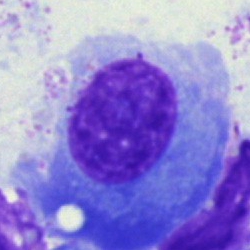 Morphology — plasma cell.